Field centered on one cell. Bone marrow aspirate smear.
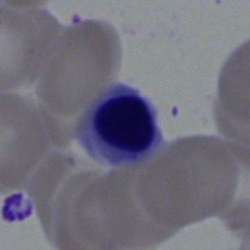 Showing a nucleated red blood cell.